Bone marrow smear — 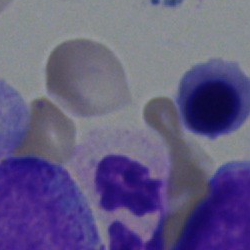Normoblast.